Bone marrow smear
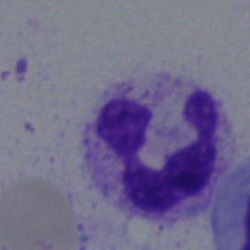
Morphology consistent with a neutrophil (segmented).